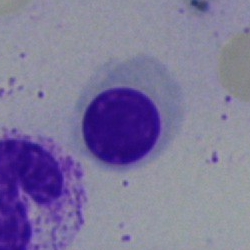Classification — erythroblast.